Image size 250×250 · bone marrow smear — 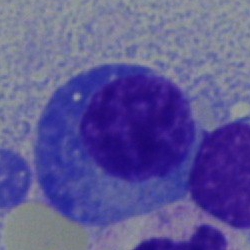 Cell: plasmacyte.